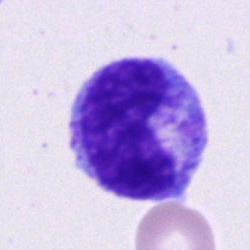 Q: What is shown here?
A: It is a metamyelocyte.